250 by 250 pixels. Bone marrow smear.
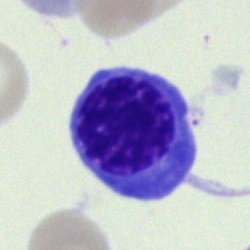An erythroblast.